Bone marrow smear: 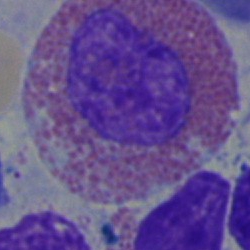 Impression — eosinophil.